Bone marrow aspirate smear
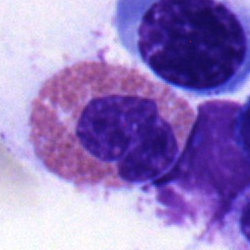

Q: What is the morphological classification of this cell?
A: This is an eosinophil.